Romanowsky stain; peripheral blood film:
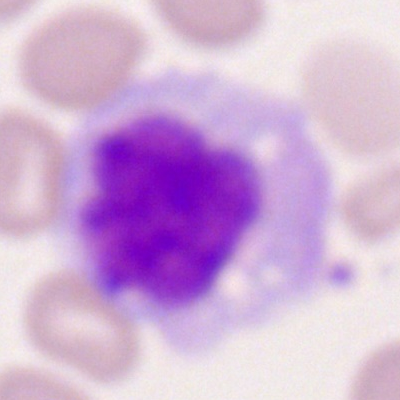 Specimen: peripheral blood film.
Cell: monocyte.
Lineage: myeloid.